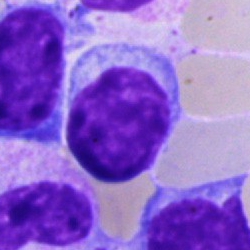Lymphocyte.